Bone marrow aspirate smear: 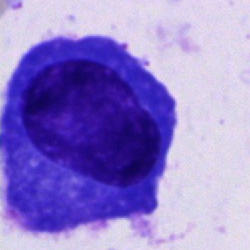

Specimen: bone marrow smear.
Classification: plasmacyte.
Lineage: lymphoid.